Bone marrow smear; May-Grünwald-Giemsa/Pappenheim stain; 40× objective, oil immersion:
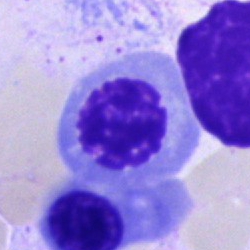Q: What is shown here?
A: A normoblast.